Bone marrow aspirate smear; 40× oil immersion:
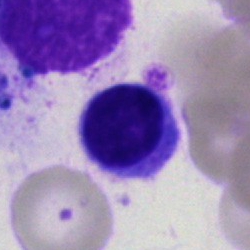 Impression — lymphocyte.